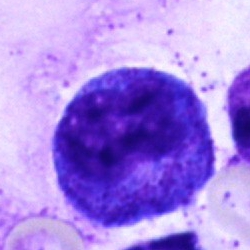 Q: What is the morphological classification of this cell?
A: Progranulocyte.